Bone marrow smear · 250×250: 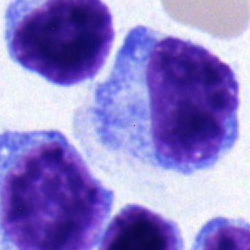Morphology — plasma cell.